Bone marrow aspirate smear; 250×250 px; brightfield microscopy, 40× oil immersion: 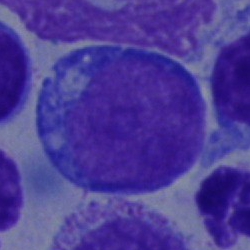

Morphology — blast.